Bone marrow aspirate smear:
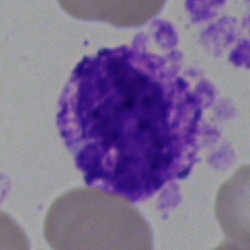Cell at the center identified as a basophilic granulocyte.